Bone marrow aspirate smear · 250×250:
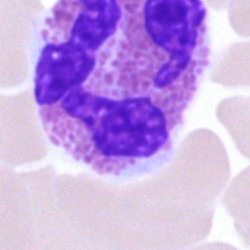

Cell type: eosinophil.